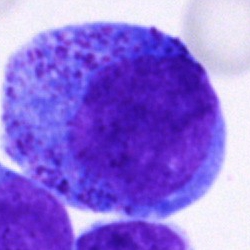

Bone marrow aspirate smear, cell at the center — promyelocyte.